Bone marrow aspirate smear: 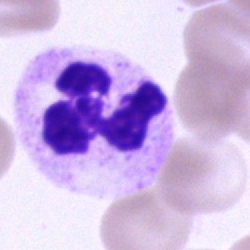The cell shown is a polymorphonuclear neutrophil.